Bone marrow aspirate smear:
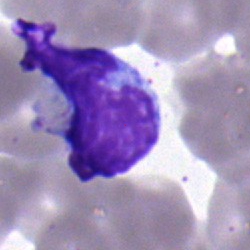Impression — lymphocyte.